Bone marrow smear.
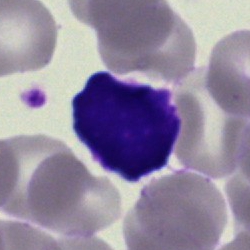Showing a lymphocyte.